May-Grünwald-Giemsa/Pappenheim stain. Cell of interest centered in the field. Bone marrow smear:
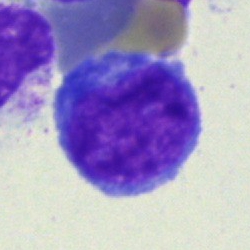Impression → blast cell.